250 by 250 pixels · bone marrow smear — 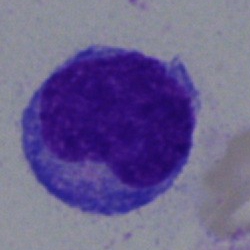Q: Identify the cell.
A: It is a progranulocyte.